Bone marrow aspirate smear — 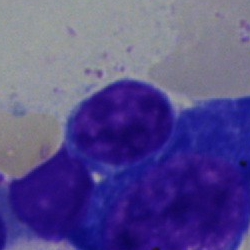The cell type is lymphocyte.